Single-cell crop. Bone marrow smear:
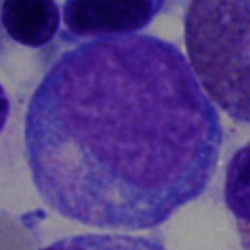 {"cell_type": "progranulocyte", "lineage": "myeloid"}